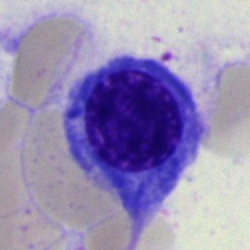

Impression — erythroblast.